Bone marrow aspirate smear:
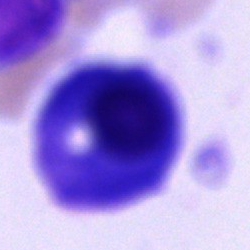Morphology consistent with a plasmacyte.